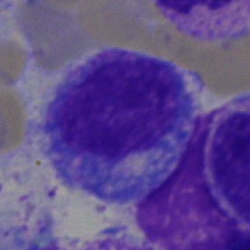
This is a progranulocyte.